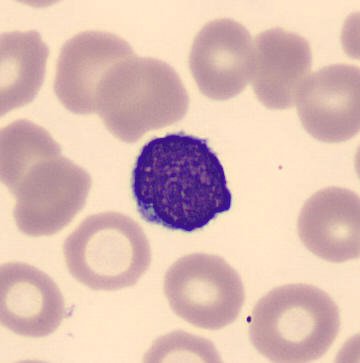
Classification = lymphocyte. Image: Peripheral blood smear. Cropped around one cell.